Peripheral blood film; 100× oil immersion, 14.14 px/µm — 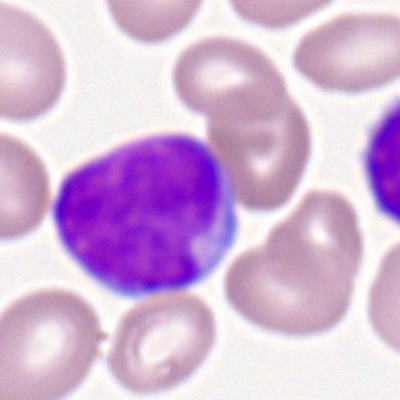
A myeloblast.